MGG-stained. Bone marrow smear: 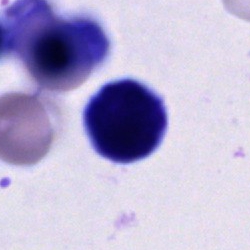
Specimen: bone marrow smear.
Classification: unidentifiable cell.